250 by 250 pixels. Bone marrow aspirate smear.
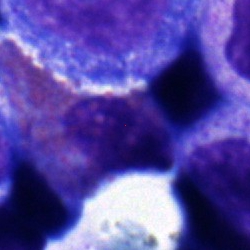 The cell shown is a lymphocyte.